Bone marrow aspirate smear. Single-cell crop. 40× oil immersion
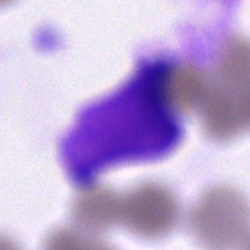
Cell at the center identified as an artefact.